Bone marrow smear — 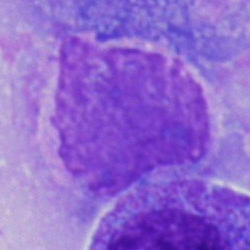
Classification — artifact.